Bone marrow smear: 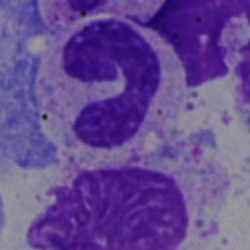

Morphology — neutrophil (segmented).